Image size 250×250; brightfield microscopy, 40× oil immersion; bone marrow aspirate smear: 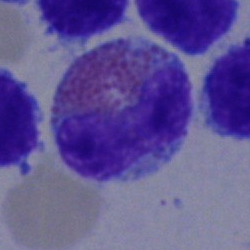 Impression → eosinophilic granulocyte.